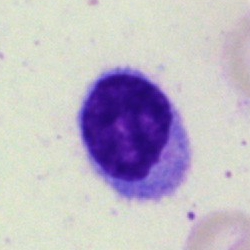 Impression → lymphocyte.